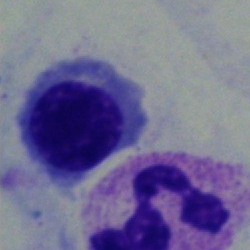

Q: Which cell type is shown here?
A: A polymorphonuclear neutrophil.